250 by 250 pixels · bone marrow smear — 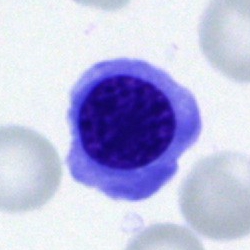

Nucleated red cell.